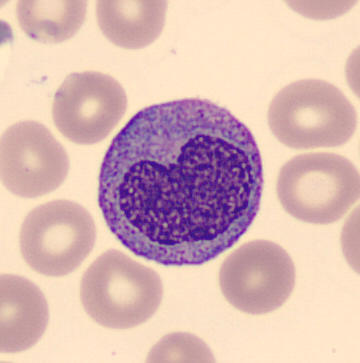Preparation: Peripheral blood film.
A monocyte.